Peripheral blood smear
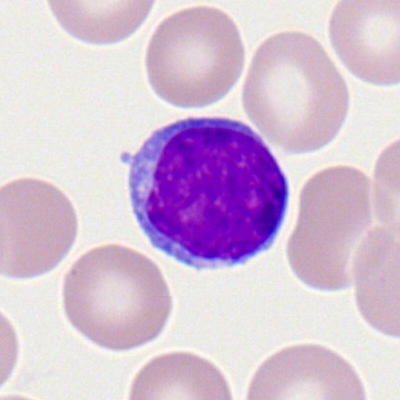

Q: What cell is this?
A: Lymphocyte.